Bone marrow aspirate smear: 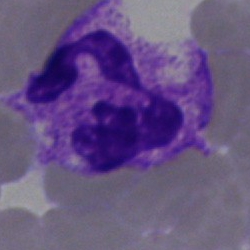Q: What type of cell is this?
A: This is a polymorphonuclear neutrophil.